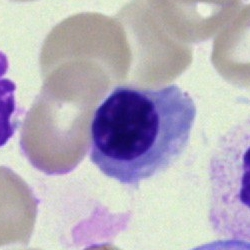
Bone marrow aspirate smear, cell at the center — normoblast.